Image size 250×250. 40× objective, oil immersion. Bone marrow smear
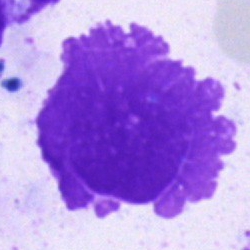
Impression — artefact.